Bone marrow smear
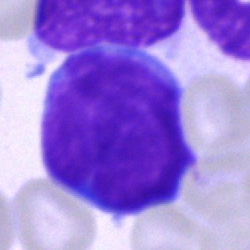 This is a blast.